Peripheral blood film; Romanowsky stain — 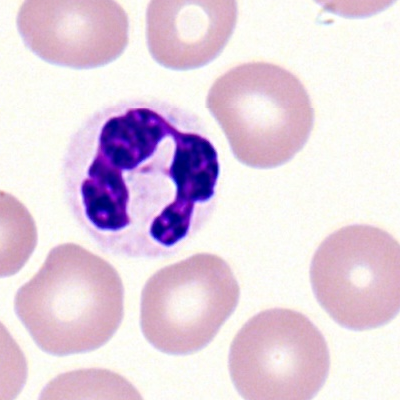

Cell at the center identified as a segmented neutrophil.